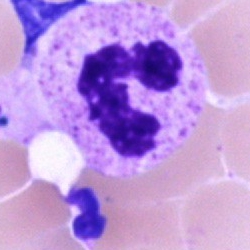Morphology consistent with a polymorphonuclear neutrophil.